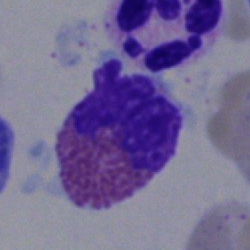
Specimen: bone marrow smear.
Classification: eosinophil.
Lineage: myeloid.